May-Grünwald-Giemsa/Pappenheim stain · bone marrow aspirate smear · cell of interest centered in the field
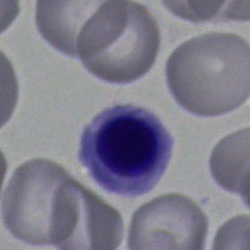
Morphological class = normoblast.